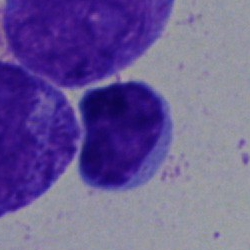

Morphological class: lymphocyte.